Peripheral blood smear:
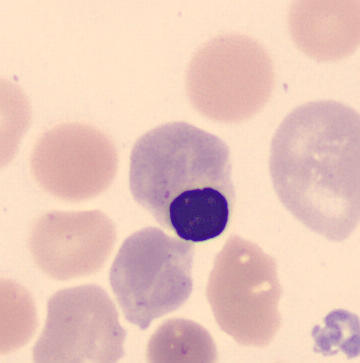 Cell type = nucleated red blood cell.